Romanowsky-stained · field centered on one cell · peripheral blood smear — 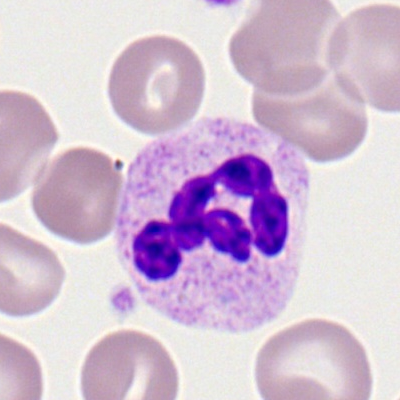
A segmented neutrophil.